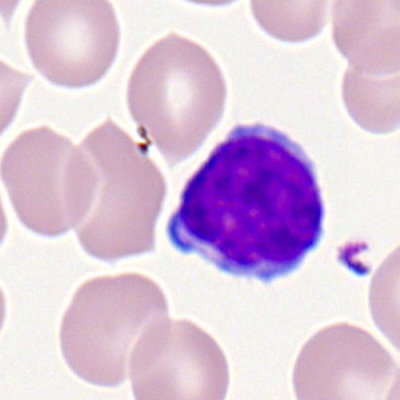 Q: Which cell type is shown here?
A: It is a typical lymphocyte.